Bone marrow aspirate smear — 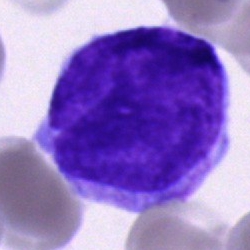
Classification: blast cell.